Bone marrow aspirate smear
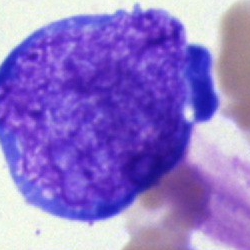
Specimen: bone marrow aspirate smear.
Morphological class: blast.